Field centered on one cell · 250×250 · bone marrow smear.
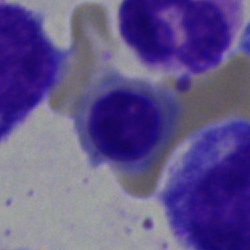
Morphological class — nucleated red cell.